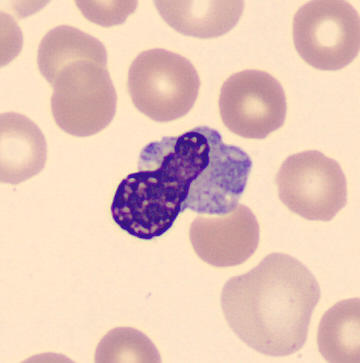

Specimen: peripheral blood smear.
Cell type: nucleated red blood cell. Image: 360×363 px.